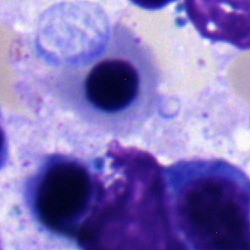
Morphology → nucleated red cell.